Peripheral blood smear · image size 400×400 · Romanowsky-stained: 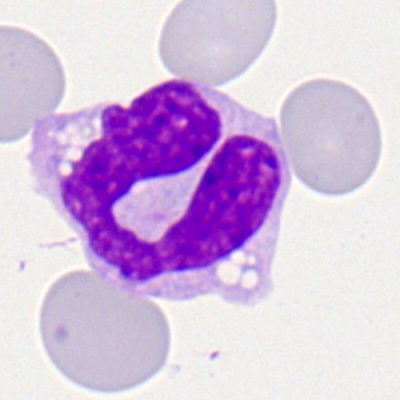Morphology → monocyte.